Bone marrow aspirate smear — 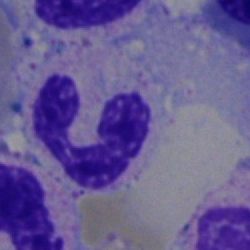Q: What cell is this?
A: Neutrophil (segmented).